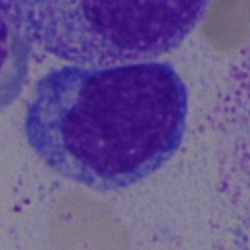

This is a lymphocyte.